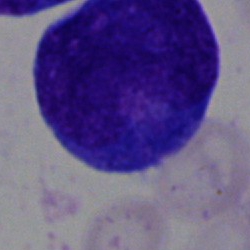

Morphology — blast.